Pappenheim-stained · bone marrow aspirate smear · 250 by 250 pixels
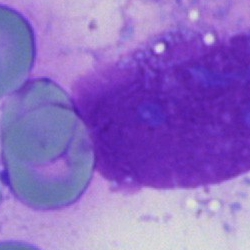
Cell = artefact.